Bone marrow aspirate smear:
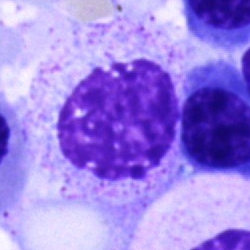 Q: What is the morphological classification of this cell?
A: It is a myelocyte.